Bone marrow smear
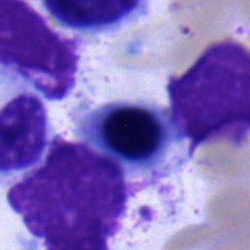A normoblast.